250×250 px · bone marrow aspirate smear:
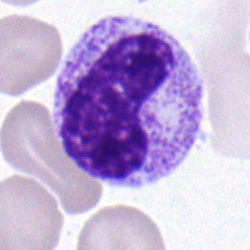

Cell: metamyelocyte.